Bone marrow aspirate smear — 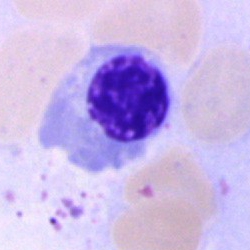

The cell shown is a normoblast.